Bone marrow smear.
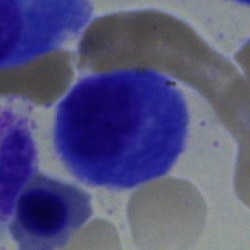

This is a plasma cell.